Cell of interest centered in the field; 100× objective, oil immersion; peripheral blood smear — 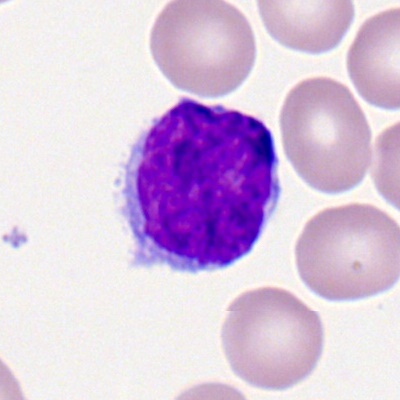

This is a typical lymphocyte.